Bone marrow smear:
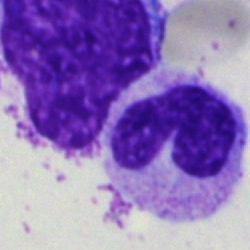 {"cell_type": "band-form neutrophil", "lineage": "myeloid"}